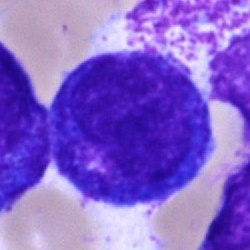
Q: What cell is this?
A: Progranulocyte.